Peripheral blood film; automated cell imaging (CellaVision DM96); single-cell crop
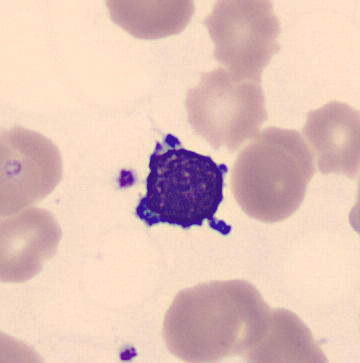

Impression — lymphocyte.